Bone marrow aspirate smear
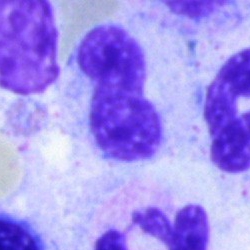 Showing a band neutrophil.